Bone marrow aspirate smear. 250×250: 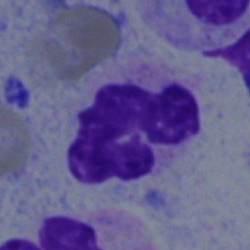

Q: What type of cell is this?
A: It is a neutrophil (segmented).